Bone marrow smear; image size 250×250; field centered on one cell
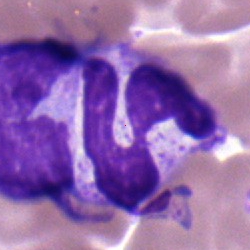

Cell type: segmented neutrophil.